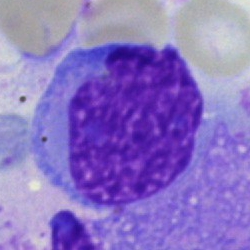

Specimen: bone marrow aspirate smear.
Cell: blast.